Peripheral blood smear:
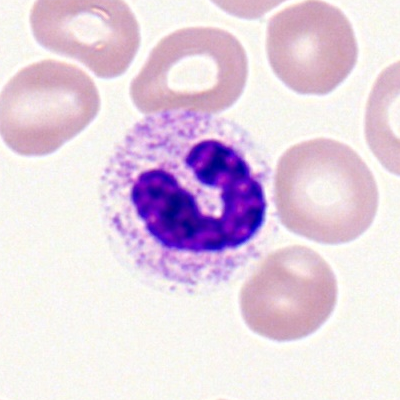Cell at the center identified as a segmented neutrophil.